Bone marrow aspirate smear
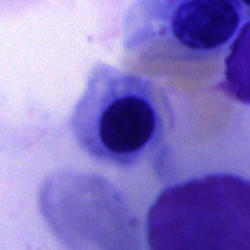A normoblast.